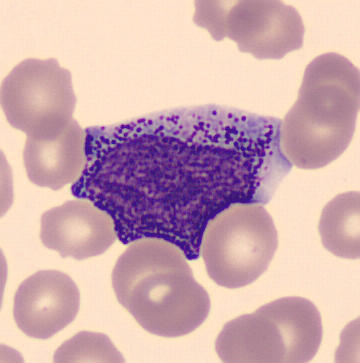 A progranulocyte. Preparation: Single-cell crop · peripheral blood smear.